Bone marrow smear — 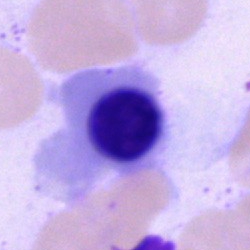Classification — erythroblast.